Bone marrow smear
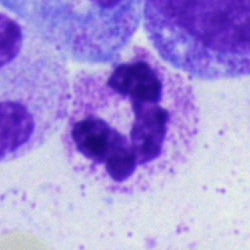

Cell at the center identified as a neutrophil (segmented).